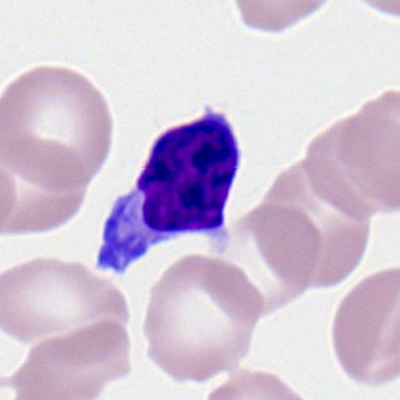 Q: What cell is this?
A: This is a lymphocyte.